Bone marrow aspirate smear:
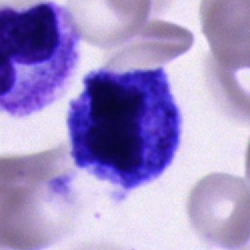This is an unidentifiable cell.